Bone marrow aspirate smear:
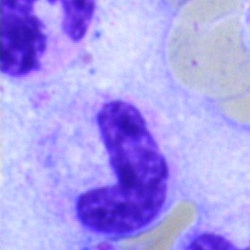 {"cell_type": "stab cell", "lineage": "myeloid"}